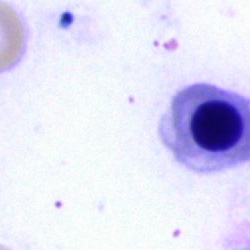Bone marrow aspirate smear, cell at the center — nucleated red blood cell.